Bone marrow aspirate smear — 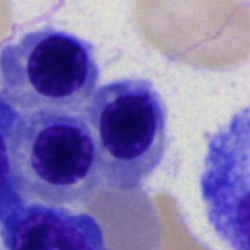 Morphological class: nucleated red blood cell.